Bone marrow smear · 250×250 px — 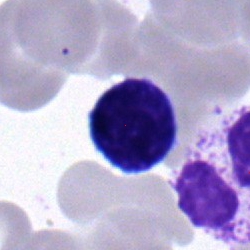The cell shown is a lymphocyte.